May-Grünwald-Giemsa stain. Bone marrow smear. Brightfield microscopy, 40× oil immersion — 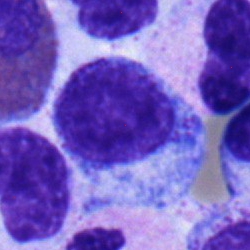

The cell shown is a promyelocyte.